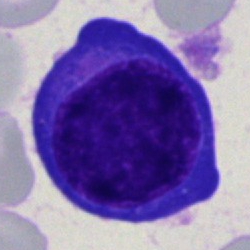The classification is normoblast.